Bone marrow smear; brightfield microscopy, 40× oil immersion; 250×250: 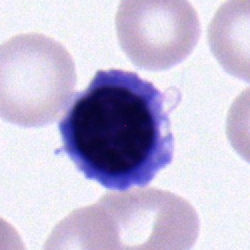

Morphology consistent with a nucleated red blood cell.